Peripheral blood film:
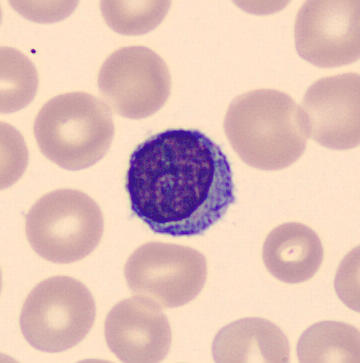

Q: What type of cell is this?
A: This is a lymphocyte.